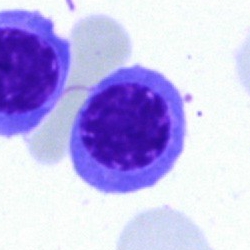
Showing a nucleated red cell.